Bone marrow aspirate smear
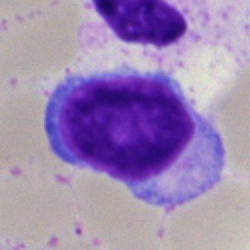

Showing a lymphocyte.